MGG-stained. Bone marrow aspirate smear.
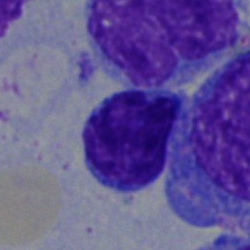
Showing a lymphocyte.